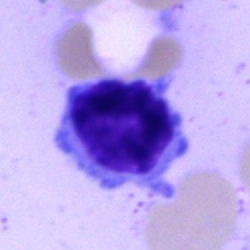Q: Which cell type is shown here?
A: A lymphocyte.